Brightfield microscopy, 40× oil immersion · bone marrow smear:
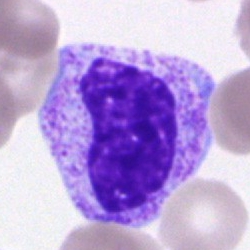Cell: neutrophil (band).